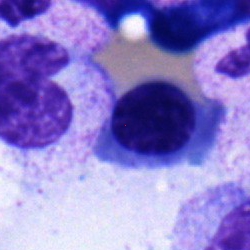 Q: What is the morphological classification of this cell?
A: Normoblast.